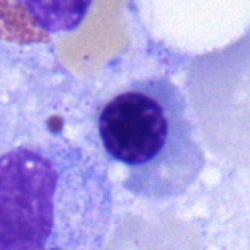 Classification = erythroblast.